Bone marrow aspirate smear; 250×250 — 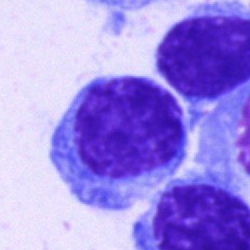 Cell type = lymphocyte.